MGG-stained; bone marrow smear; cropped around one cell — 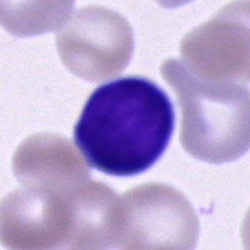Classification = lymphocyte.